Bone marrow smear — 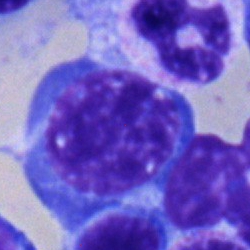

Showing an erythroblast.